40× objective, oil immersion · bone marrow smear
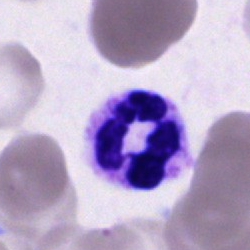 Q: What is the morphological classification of this cell?
A: Neutrophil (segmented).